Bone marrow aspirate smear
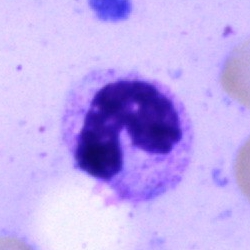Cell — polymorphonuclear neutrophil.